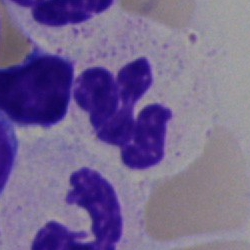
Bone marrow smear showing a polymorphonuclear neutrophil.